Bone marrow aspirate smear:
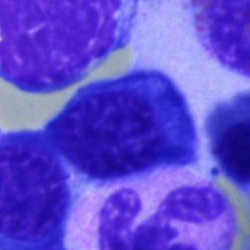The cell is nucleated red cell.